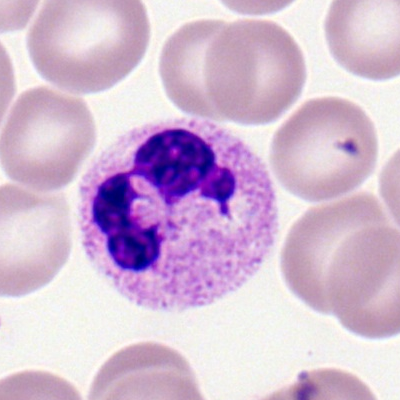

Specimen: peripheral blood smear.
Morphological class: neutrophil (segmented).
Lineage: myeloid.